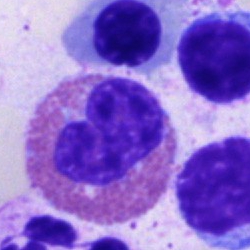 The cell shown is an eosinophil.